Single-cell crop. Bone marrow aspirate smear:
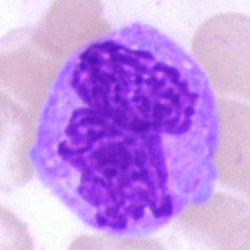
Cell at the center identified as a monocyte.